Bone marrow aspirate smear:
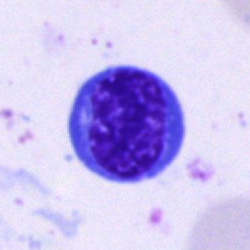Q: What cell is this?
A: A nucleated red blood cell.